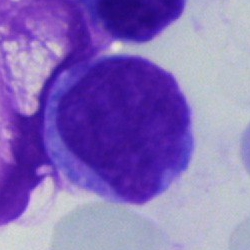

Impression → blast.